Bone marrow aspirate smear.
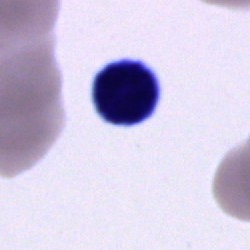
Morphology consistent with an unidentifiable cell.